Image size 250×250; cropped around one cell; bone marrow aspirate smear.
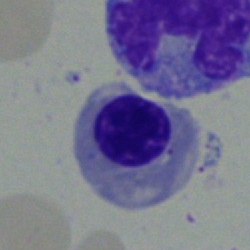Morphological class — normoblast.